Field centered on one cell; bone marrow smear — 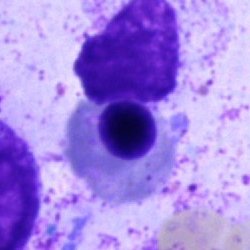
Showing a nucleated red cell.